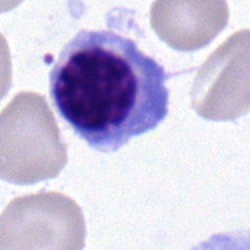

Classification — erythroblast.